Bone marrow smear:
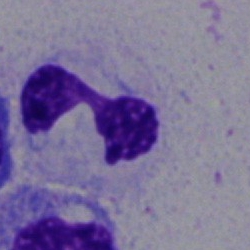
This is a polymorphonuclear neutrophil.